Bone marrow smear. Cropped around one cell. Image size 250×250:
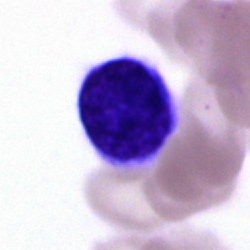Cell type: lymphocyte.